Bone marrow smear; 250 by 250 pixels; 40× oil immersion.
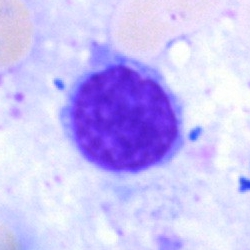

{"cell_type": "lymphocyte"}